40× oil immersion; field centered on one cell; bone marrow aspirate smear: 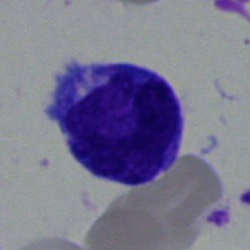Impression → monocyte.